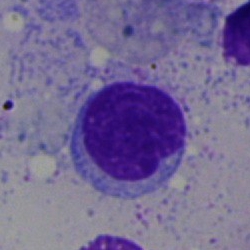

Impression — lymphocyte.